May-Grünwald-Giemsa/Pappenheim stain · bone marrow aspirate smear: 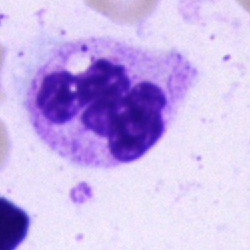 Specimen: bone marrow smear.
Cell: segmented neutrophil.